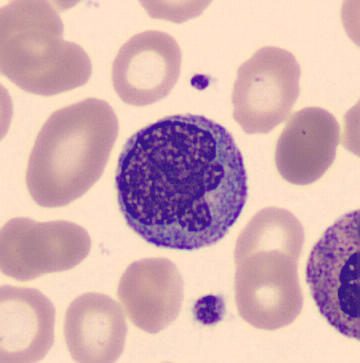

Q: What is shown here?
A: It is a monocyte. Cropped around one cell · CellaVision DM96 digital cell image · peripheral blood film.